Bone marrow smear · field centered on one cell · brightfield, 40× oil-immersion objective — 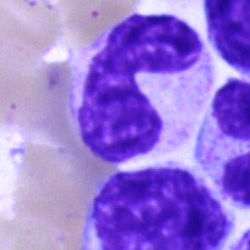

Showing a metamyelocyte.